250 by 250 pixels; bone marrow smear; field centered on one cell
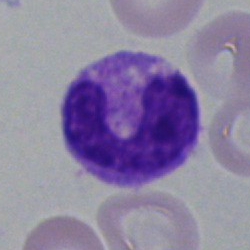 Morphological class = polymorphonuclear neutrophil.